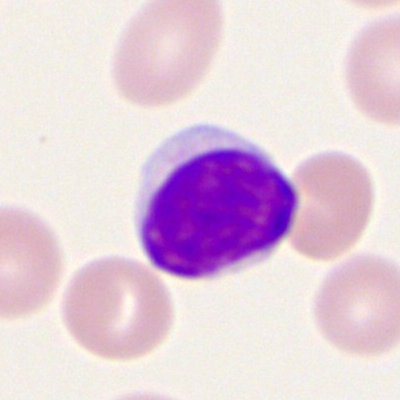

The morphological class is typical lymphocyte.